Peripheral blood smear: 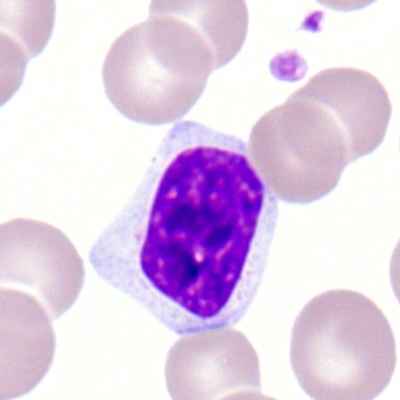
Cell — typical lymphocyte.